250×250 px. Bone marrow aspirate smear. May-Grünwald-Giemsa/Pappenheim stain — 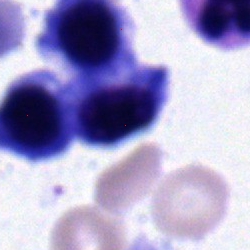 Nucleated red blood cell.